Bone marrow smear:
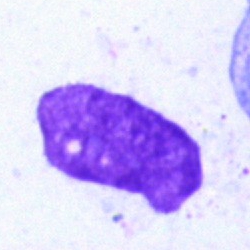Specimen: bone marrow smear.
Classification: artefact.